Bone marrow smear — 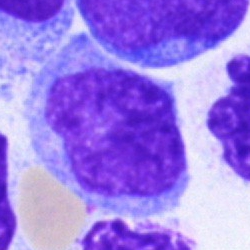Impression — blast.